250×250 px · bone marrow smear: 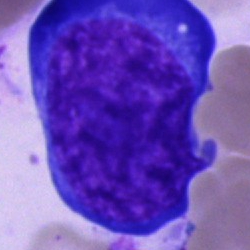

A proerythroblast.